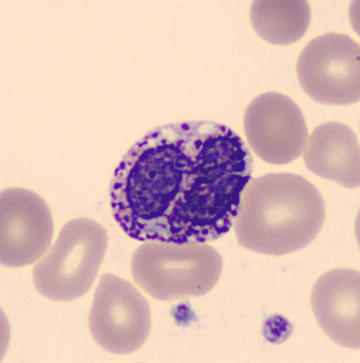 Single-cell crop from a peripheral blood smear: basophilic granulocyte.